Bone marrow smear.
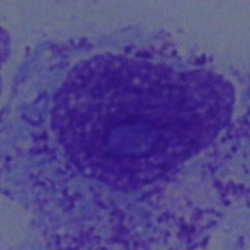 The cell shown is a myelocyte.